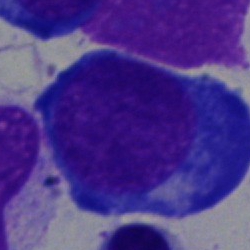Classification — pronormoblast.